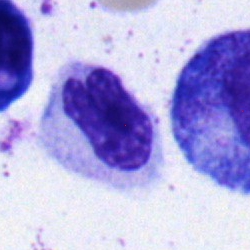 Morphology consistent with a neutrophil (band).